40× oil immersion; bone marrow smear
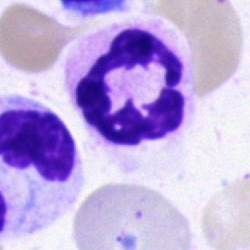
Cell at the center identified as a segmented neutrophil.